MGG-stained · bone marrow aspirate smear: 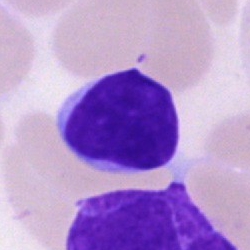
Q: What cell is this?
A: Lymphocyte.